Bone marrow aspirate smear · field centered on one cell · image size 250×250:
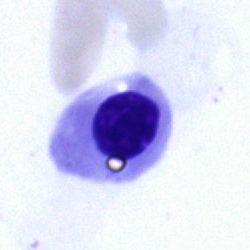 The cell shown is a normoblast.